Bone marrow aspirate smear · Pappenheim-stained · brightfield, 40× oil-immersion objective
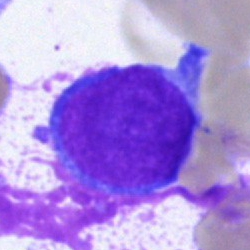

Morphology → blast cell.